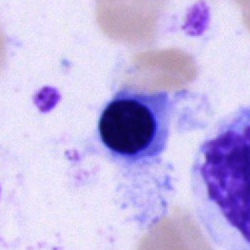
A nucleated red cell.